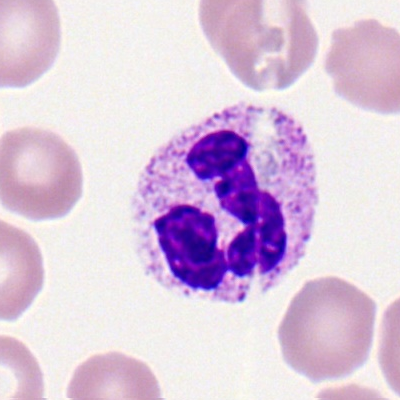

Impression — neutrophil (segmented).